Bone marrow smear · image size 250×250
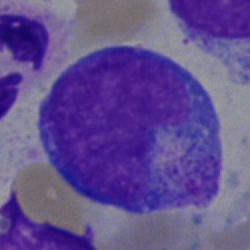Progranulocyte.